Bone marrow aspirate smear · single-cell crop · May-Grünwald-Giemsa/Pappenheim stain:
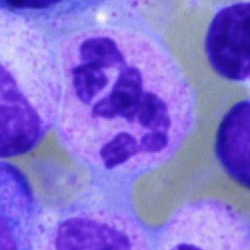 Morphology consistent with a segmented neutrophil.